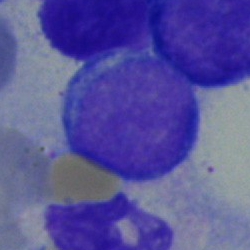
Single-cell crop from a bone marrow smear: blast.